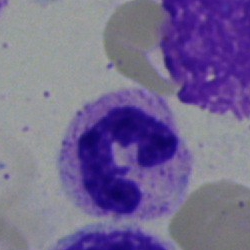

This is a segmented neutrophil.